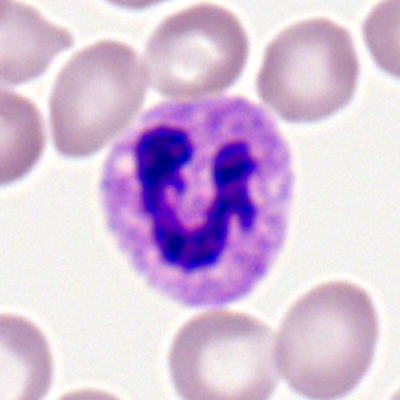
Q: What is shown here?
A: It is a neutrophil (segmented).